Bone marrow smear
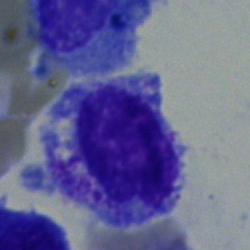The classification is myelocyte.